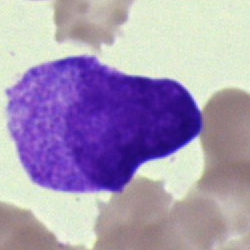 This is a blast.